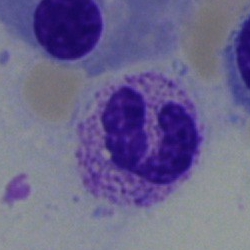 Morphology consistent with a neutrophil (segmented).